Peripheral blood film.
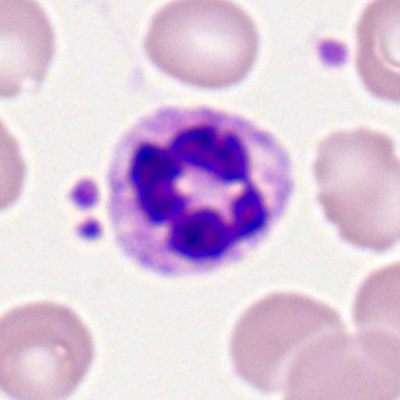
This is a neutrophil (segmented).